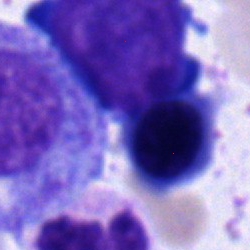Bone marrow smear showing a pronormoblast.